Bone marrow aspirate smear · single-cell crop.
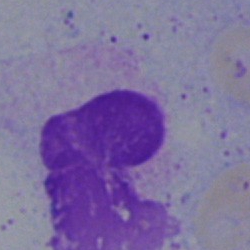The cell shown is an artefact.